Image size 250×250 · 40× objective, oil immersion · bone marrow aspirate smear — 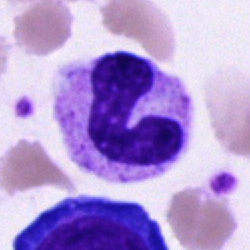Morphology — band neutrophil.